Bone marrow aspirate smear
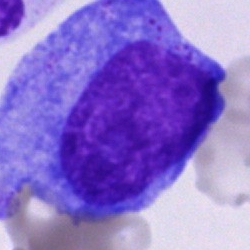
The cell type is progranulocyte.